Bone marrow smear — 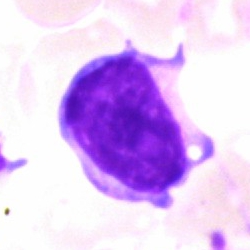

Showing a lymphocyte.